Bone marrow aspirate smear
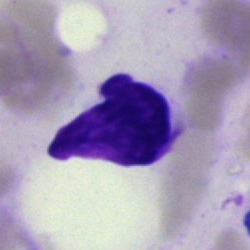
Morphological class — artifact.